Bone marrow aspirate smear. Brightfield, 40× oil-immersion objective. Field centered on one cell — 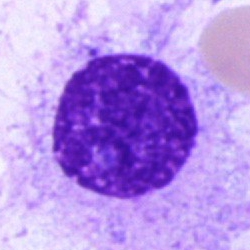 {"cell_type": "plasmacyte", "lineage": "lymphoid"}